Image size 250×250. Bone marrow aspirate smear. Brightfield microscopy, 40× oil immersion.
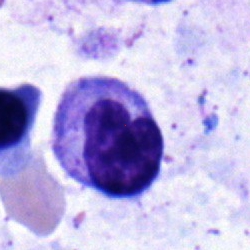

Showing a band-form neutrophil.